Bone marrow smear. 250 by 250 pixels: 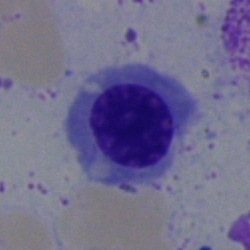
Morphology consistent with a normoblast.